Bone marrow aspirate smear · 250×250 px · field centered on one cell:
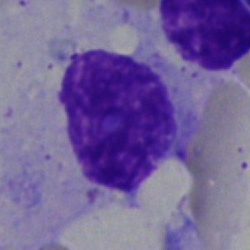The cell shown is an artefact.